Peripheral blood smear: 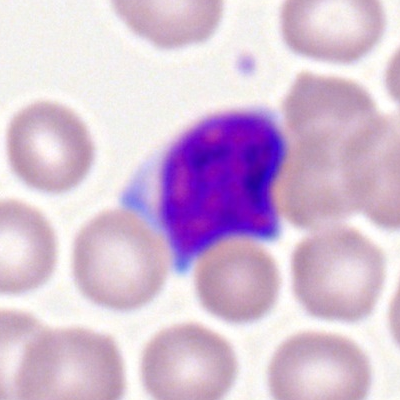Lymphocyte.